Peripheral blood film. 400×400 px
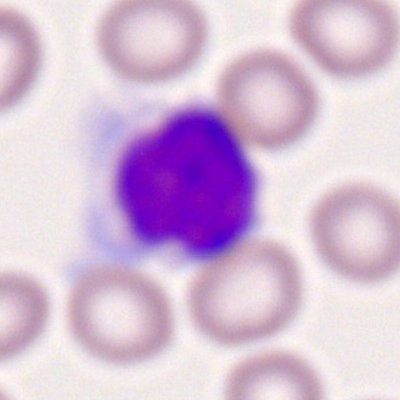
Cell type — typical lymphocyte.